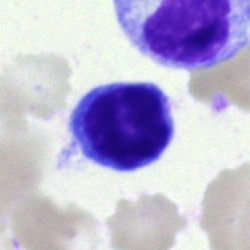

Bone marrow aspirate smear, cell at the center — lymphocyte.